Bone marrow smear: 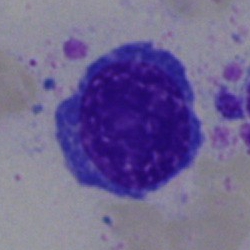
The cell is nucleated red cell.